Peripheral blood smear: 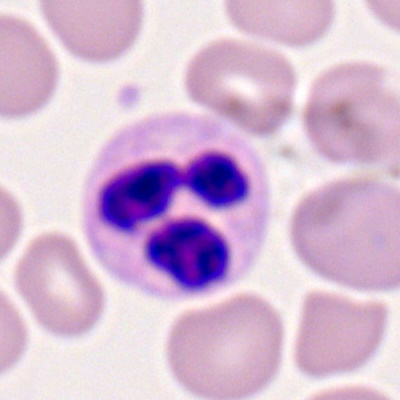Showing a segmented neutrophil.